Bone marrow smear.
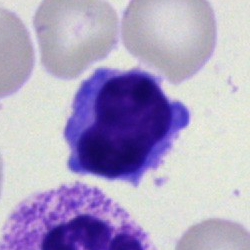

This is a lymphocyte.